Peripheral blood smear — 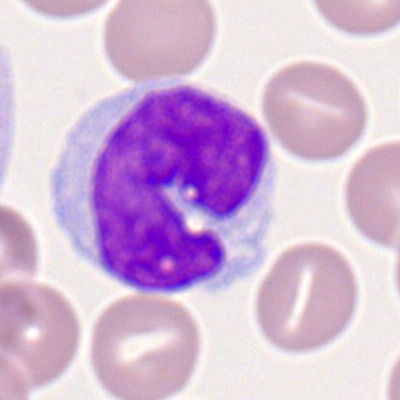
{"cell_type": "monocyte", "lineage": "myeloid"}